Bone marrow aspirate smear · brightfield, 40× oil-immersion objective · cell of interest centered in the field
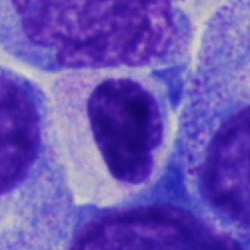

Morphology consistent with a band-form neutrophil.